Bone marrow smear
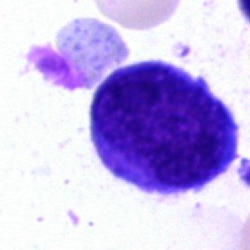
Cell type = blast cell.